Bone marrow aspirate smear.
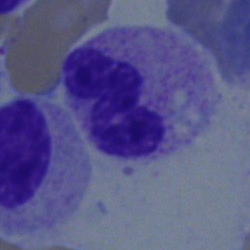

Morphological class — band neutrophil.